Peripheral blood film — 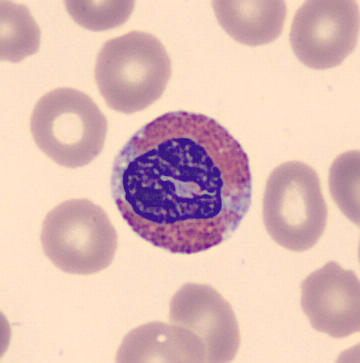Specimen: peripheral blood smear.
Cell type: eosinophil.
Lineage: myeloid.